Bone marrow aspirate smear: 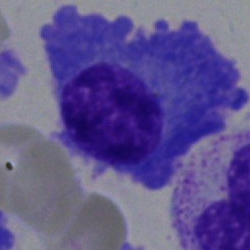 Cell type = plasmacyte.